Romanowsky stain · peripheral blood film:
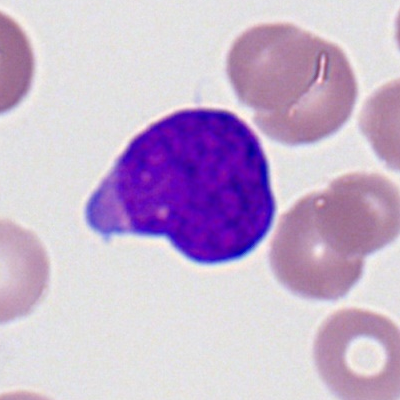
Q: What is shown here?
A: This is a myeloid blast.